Bone marrow aspirate smear — 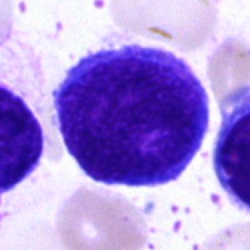
{"cell_type": "blast cell"}